Bone marrow smear.
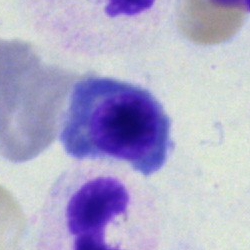

Morphology consistent with a nucleated red blood cell.